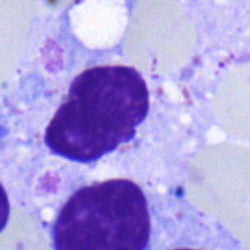
Bone marrow aspirate smear, cell at the center — lymphocyte.